Bone marrow smear.
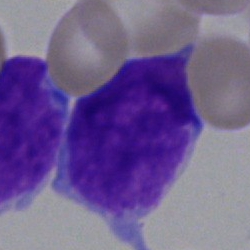

Cell type: blast.